Bone marrow aspirate smear
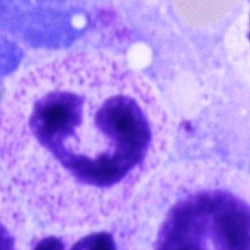

Cell type — neutrophil (segmented).